Bone marrow smear
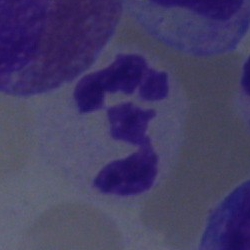

Q: What is shown here?
A: A segmented neutrophil.